Bone marrow smear; May-Grünwald-Giemsa stain
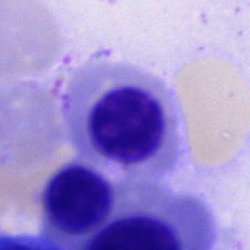
Showing a nucleated red blood cell.